Bone marrow smear; MGG-stained
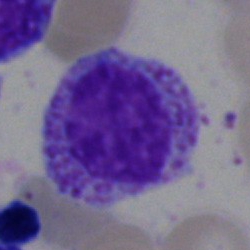 Myelocyte.